Bone marrow smear · 40× objective, oil immersion.
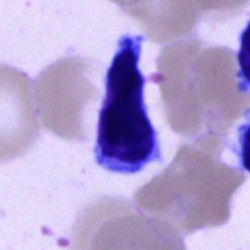

Q: What cell is this?
A: A lymphocyte.